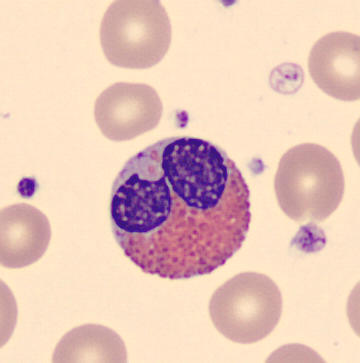 Preparation: Peripheral blood smear.
The cell shown is an eosinophilic granulocyte.